Bone marrow smear
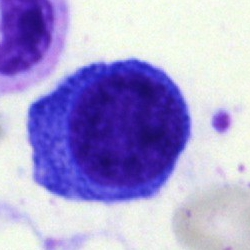

Specimen: bone marrow smear.
Classification: pronormoblast.